Brightfield, 40× oil-immersion objective; bone marrow smear
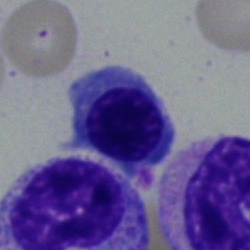
Morphology consistent with a normoblast.